Pappenheim-stained; brightfield microscopy, 40× oil immersion; bone marrow smear — 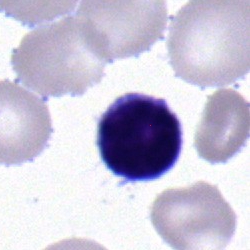

The classification is lymphocyte.